Bone marrow smear · brightfield microscopy, 40× oil immersion
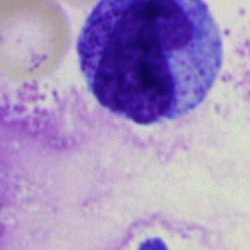

Progranulocyte.